Bone marrow aspirate smear — 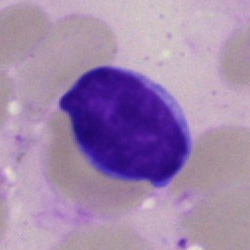Q: What cell is this?
A: A lymphocyte.